Bone marrow aspirate smear: 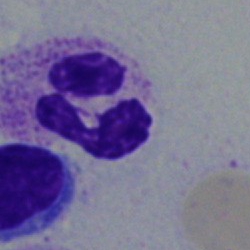 Q: What type of cell is this?
A: Polymorphonuclear neutrophil.